Bone marrow aspirate smear: 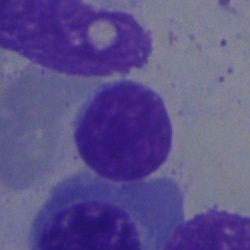Impression → lymphocyte.